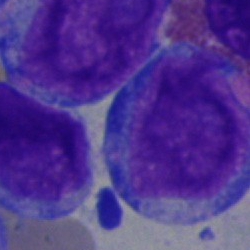 Morphology → blast.